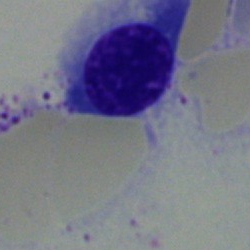
Impression → erythroblast.